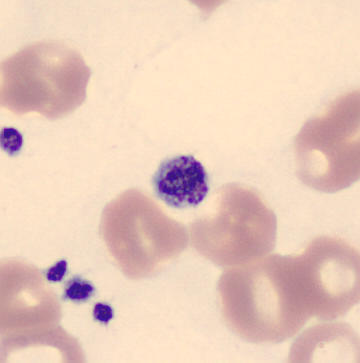 Thrombocyte.
Preparation: May-Grünwald-Giemsa-stained. Peripheral blood film. Imaged on a CellaVision DM96 analyser.